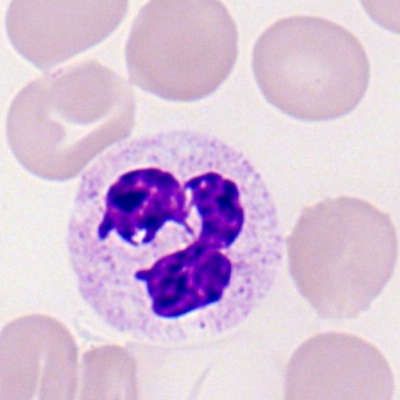
This is a neutrophil (segmented).